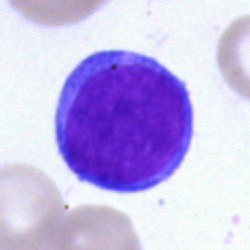

Classification: blast.